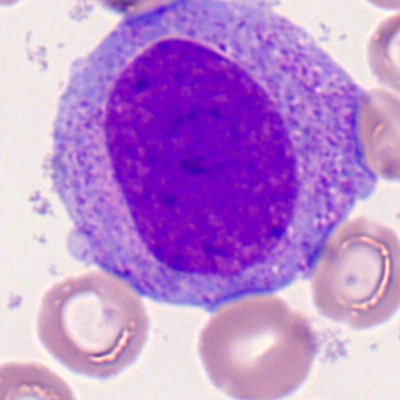

{"cell_type": "promyelocyte", "lineage": "myeloid"}